Bone marrow smear. Brightfield, 40× oil-immersion objective. Field centered on one cell — 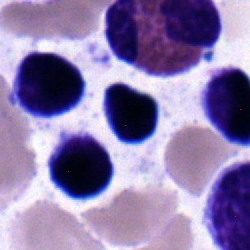 {"cell_type": "lymphocyte", "lineage": "lymphoid"}